Bone marrow aspirate smear. May-Grünwald-Giemsa/Pappenheim stain. Brightfield, 40× oil-immersion objective.
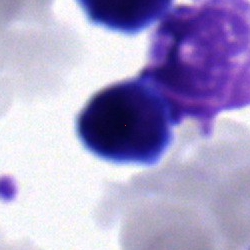Morphology → lymphocyte.